Bone marrow smear:
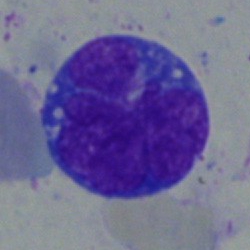
Specimen: bone marrow smear.
Morphological class: blast.